Bone marrow aspirate smear. Cropped around one cell. 250×250
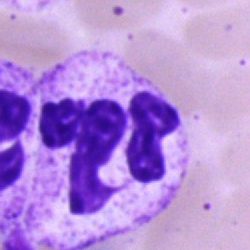

Classification: segmented neutrophil.